Cell of interest centered in the field · peripheral blood film
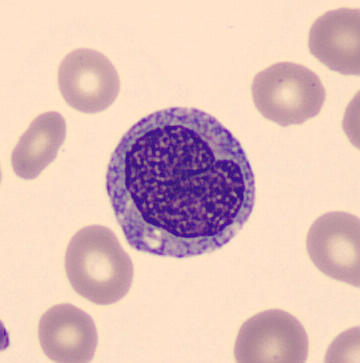

The cell type is monocyte.